Bone marrow aspirate smear
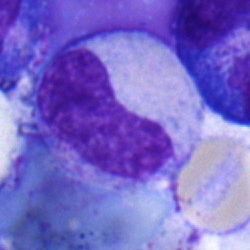
Showing a metamyelocyte.